Bone marrow aspirate smear; 250×250 — 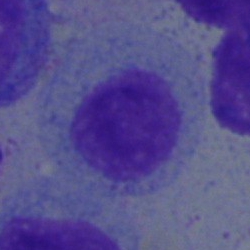

Q: Identify the cell.
A: It is a myelocyte.